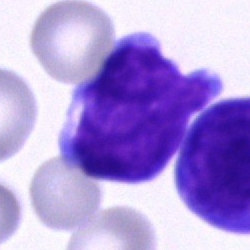{"cell_type": "blast cell"}